Bone marrow smear; 250×250 px: 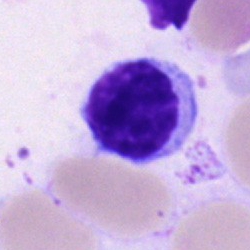Morphology → lymphocyte.